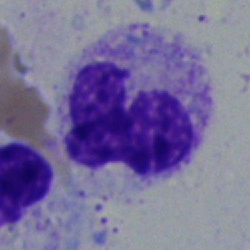 The classification is neutrophil (segmented).